Bone marrow aspirate smear
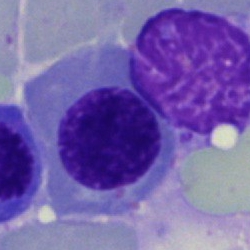
The cell shown is an erythroblast.